May-Grünwald-Giemsa stain · bone marrow smear — 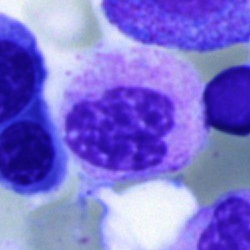 Morphology → neutrophil (segmented).